Single-cell crop; bone marrow aspirate smear: 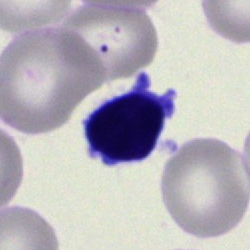

Morphology → lymphocyte.